Cell of interest centered in the field · bone marrow aspirate smear: 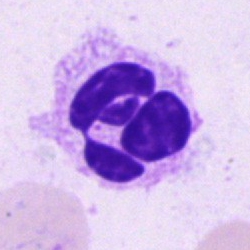

The morphological class is segmented neutrophil.